Bone marrow aspirate smear; 40× objective, oil immersion:
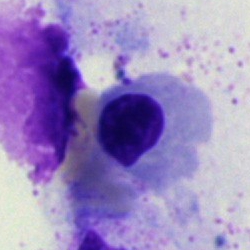 Impression → normoblast.